Bone marrow smear
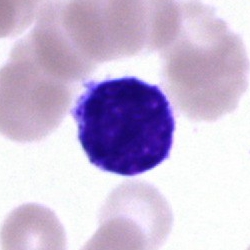
Showing a lymphocyte.